Bone marrow aspirate smear
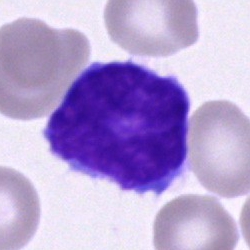
Q: What is shown here?
A: Lymphocyte.